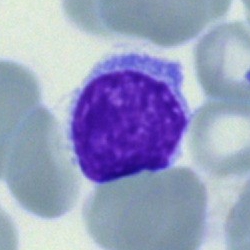
Bone marrow smear showing a lymphocyte.